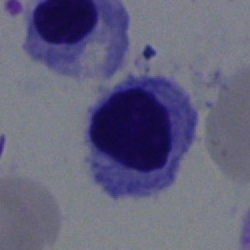
Cell: nucleated red blood cell.